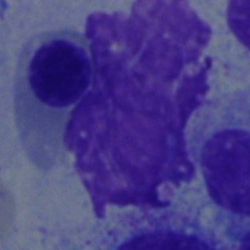
Single-cell crop from a bone marrow smear: nucleated red cell.